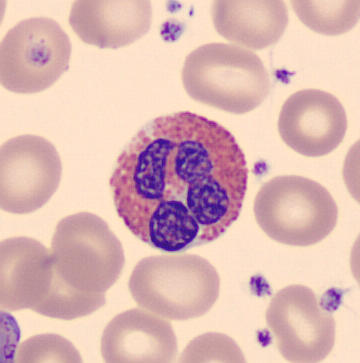Image: Peripheral blood smear.
Morphology → eosinophil.